Bone marrow aspirate smear.
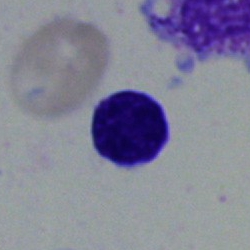Specimen: bone marrow aspirate smear.
Cell: lymphocyte.